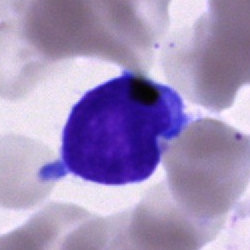Classification — unidentifiable cell.